Bone marrow aspirate smear
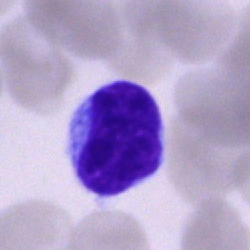Morphology consistent with a lymphocyte.